Peripheral blood film: 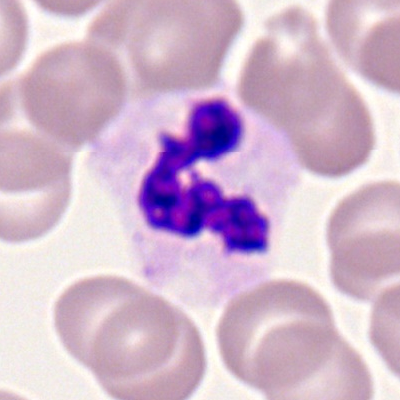 Cell at the center identified as a neutrophil (segmented).